250×250 · Pappenheim-stained · bone marrow smear — 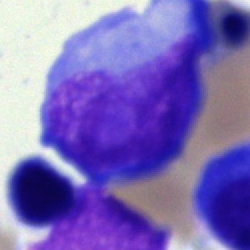
Q: What cell is this?
A: Blast cell.